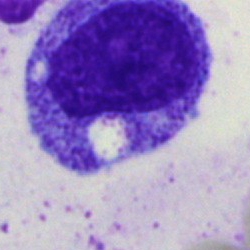 A progranulocyte on a bone marrow smear.